Bone marrow aspirate smear:
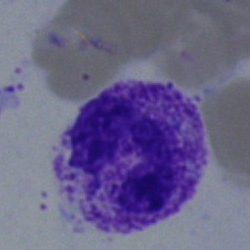
Q: Which cell type is shown here?
A: It is a band neutrophil.